Single-cell crop; brightfield, 40× oil-immersion objective; bone marrow smear
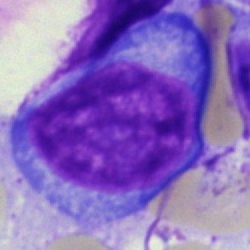 Cell = blast.